Bone marrow smear — 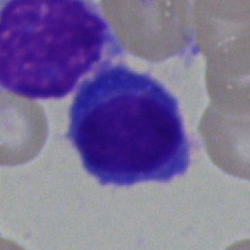
Morphology consistent with a plasmacyte.